Bone marrow aspirate smear
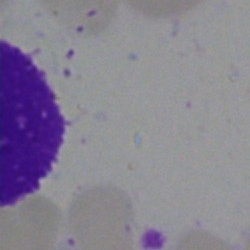

Morphological class = artifact.